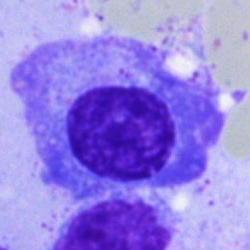

Impression → plasmacyte.